May-Grünwald-Giemsa stain. Bone marrow aspirate smear — 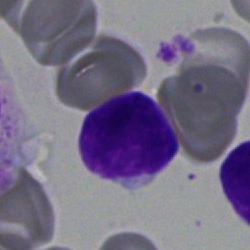 A lymphocyte.